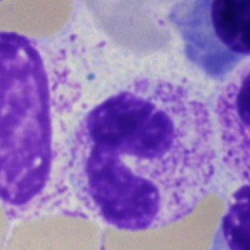
Classification — neutrophil (segmented).